Bone marrow aspirate smear. Single-cell crop.
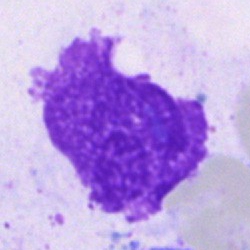 Morphology → artifact.